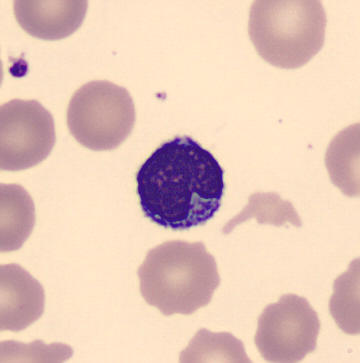
Showing a lymphocyte.

Image: Automated cell imaging (CellaVision DM96); peripheral blood smear.